Bone marrow aspirate smear:
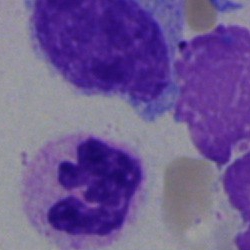Q: Identify the cell.
A: It is a segmented neutrophil.